Bone marrow smear: 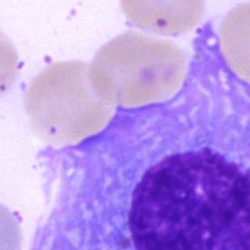

Plasma cell.